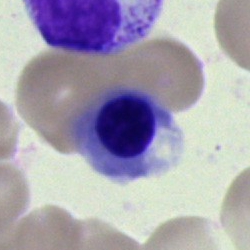 Morphology → nucleated red cell.